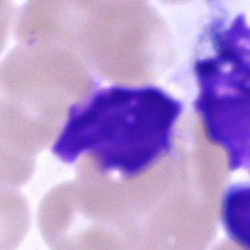 Morphology → artifact.